Bone marrow aspirate smear — 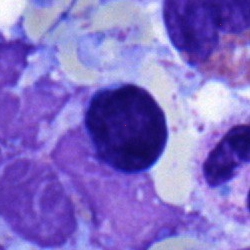Q: What cell is this?
A: Lymphocyte.